Bone marrow smear; cropped around one cell
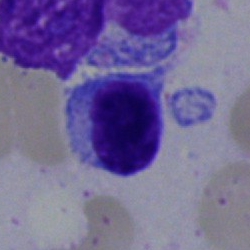

Specimen: bone marrow aspirate smear.
Classification: erythroblast.
Lineage: erythroid.